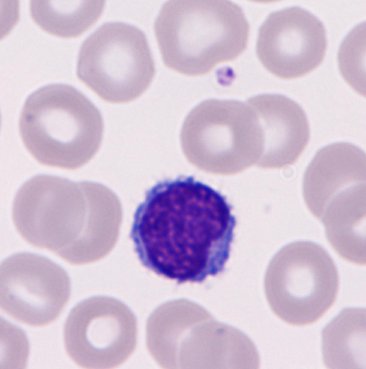Peripheral blood film.

Cell at the center identified as a lymphocyte.